Bone marrow aspirate smear: 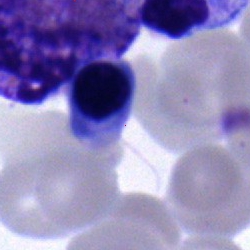
The cell is normoblast.